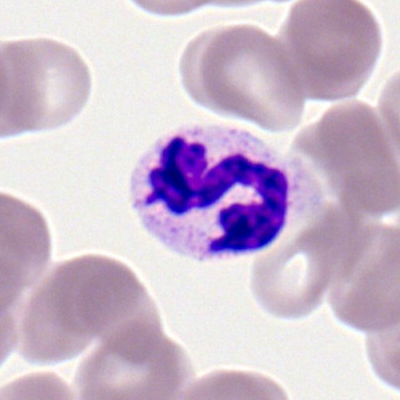 Single-cell crop from a peripheral blood smear: neutrophil (segmented).